Bone marrow smear · cell of interest centered in the field — 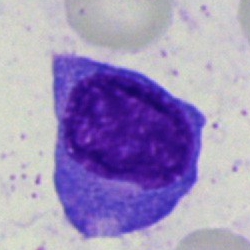 This is a plasmacyte.